MGG-stained · bone marrow smear · 250 by 250 pixels:
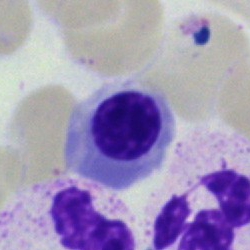This is an erythroblast.